Brightfield, 40× oil-immersion objective. Bone marrow smear. May-Grünwald-Giemsa stain:
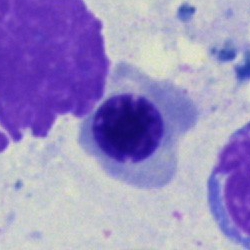
Cell type — normoblast.